Bone marrow smear · May-Grünwald-Giemsa/Pappenheim stain.
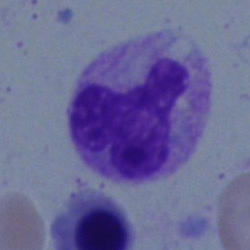
Specimen: bone marrow aspirate smear.
Morphological class: stab cell.
Lineage: myeloid.